Bone marrow smear.
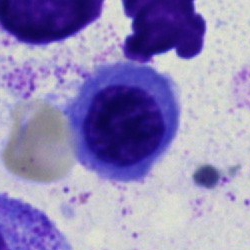 Cell type: normoblast.